Bone marrow smear; Pappenheim-stained: 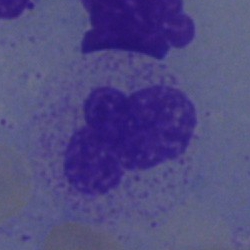

Cell at the center identified as a segmented neutrophil.